Bone marrow aspirate smear
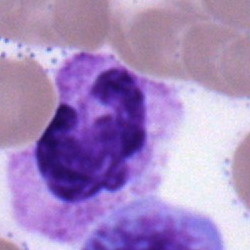Q: Which cell type is shown here?
A: Neutrophil (segmented).